Bone marrow aspirate smear — 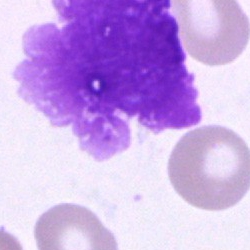 The cell type is artefact.